Bone marrow aspirate smear.
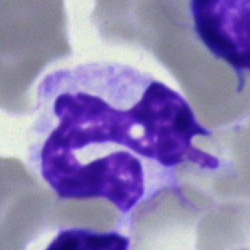Cell = monocyte.